Bone marrow smear. May-Grünwald-Giemsa stain
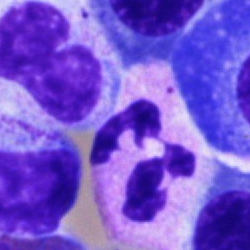

The morphological class is polymorphonuclear neutrophil.